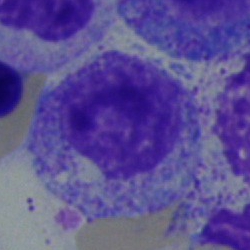Morphology — myelocyte.